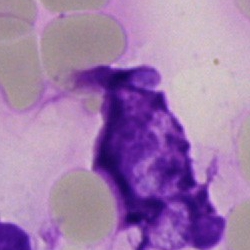 The cell shown is an artefact.